May-Grünwald-Giemsa/Pappenheim stain · cell of interest centered in the field · bone marrow smear
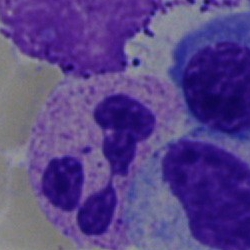
{"cell_type": "segmented neutrophil"}